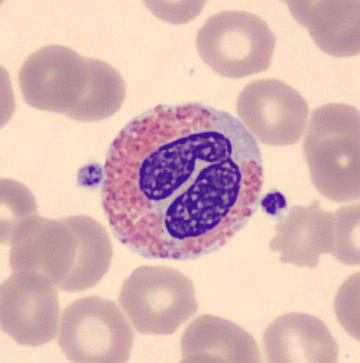 The cell type is eosinophilic granulocyte. Peripheral blood smear. May Grünwald-Giemsa stain.